Bone marrow aspirate smear; cell of interest centered in the field.
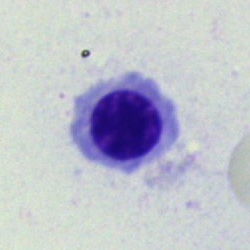
The morphological class is erythroblast.